Bone marrow smear.
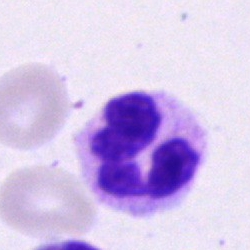{"cell_type": "polymorphonuclear neutrophil"}